Bone marrow aspirate smear
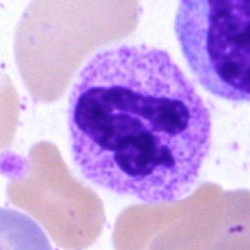

Morphology consistent with a segmented neutrophil.